Peripheral blood smear; cell of interest centered in the field:
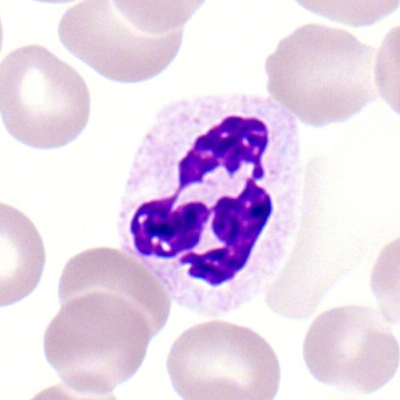
Cell at the center identified as a segmented neutrophil.